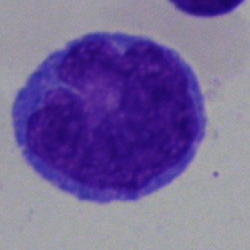
Classification — monocyte.